Bone marrow aspirate smear:
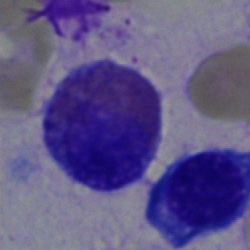 Eosinophilic granulocyte.